Peripheral blood film. 100× oil immersion, 14.14 px/µm
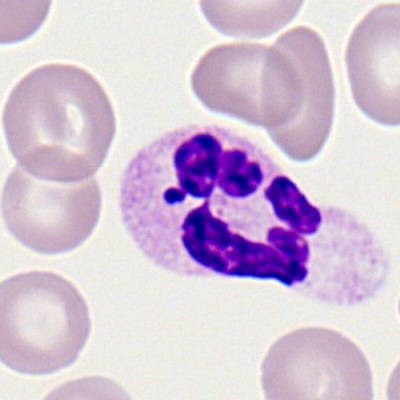 A segmented neutrophil.